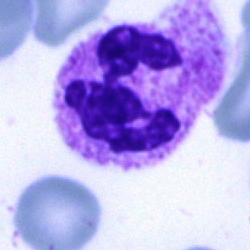The cell shown is a neutrophil (segmented).